250 by 250 pixels. Bone marrow aspirate smear — 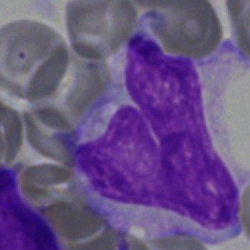Specimen: bone marrow smear.
Cell: neutrophil (band).